250×250. Bone marrow smear. Pappenheim-stained:
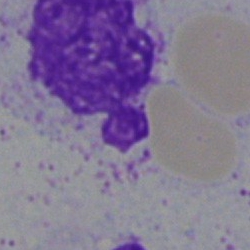Cell: artefact.